Bone marrow aspirate smear. Brightfield microscopy, 40× oil immersion — 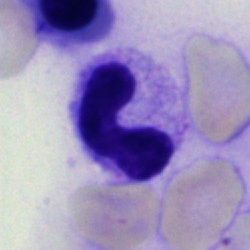

Cell: segmented neutrophil.